100× oil immersion, 14.14 px/µm · image size 400×400 · peripheral blood film:
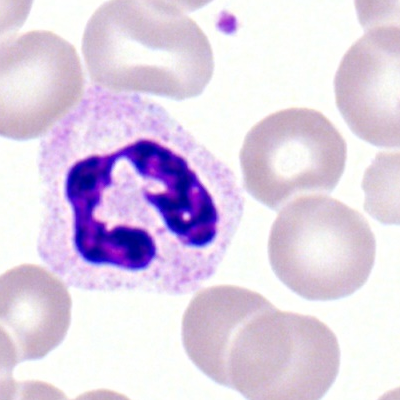Cell type — polymorphonuclear neutrophil.